MGG-stained; bone marrow aspirate smear: 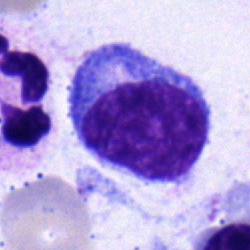Cell at the center identified as a blast.